Bone marrow smear.
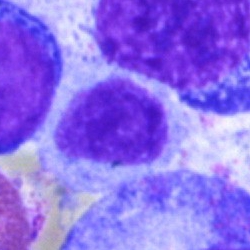

Cell type = lymphocyte.